Bone marrow aspirate smear.
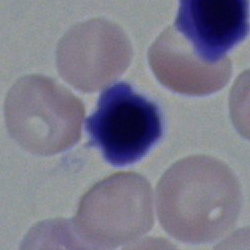Q: What is shown here?
A: An erythroblast.